Bone marrow smear — 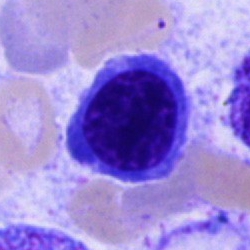
An erythroblast.